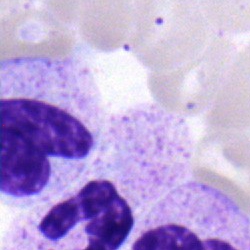

This is a band neutrophil.